250×250 px · bone marrow smear:
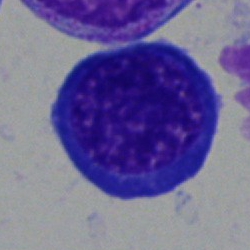
Q: What cell is this?
A: This is a nucleated red cell.